Brightfield, 100× oil-immersion objective · peripheral blood smear: 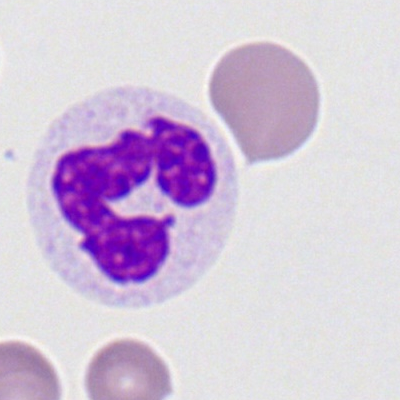

Q: What type of cell is this?
A: A neutrophil (segmented).